Image size 250×250 · brightfield microscopy, 40× oil immersion · bone marrow smear:
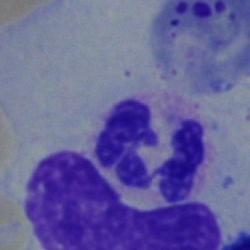

Cell type = segmented neutrophil.